Peripheral blood film; Romanowsky-type stain:
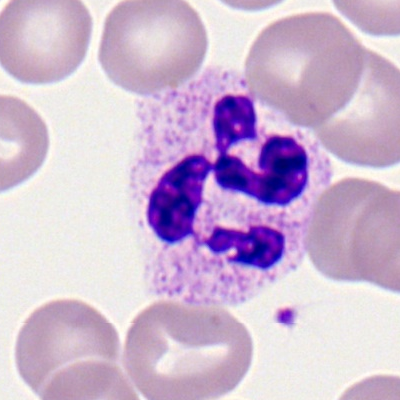

Morphology → neutrophil (segmented).